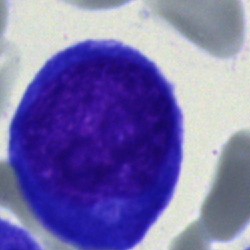The morphological class is blast.